Cropped around one cell · bone marrow aspirate smear · brightfield microscopy, 40× oil immersion: 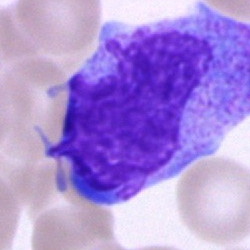 Impression — promyelocyte.